Image size 250×250; bone marrow aspirate smear.
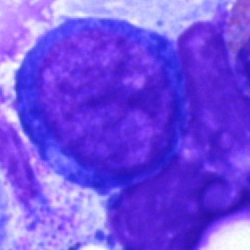

The classification is pronormoblast.